Brightfield, 40× oil-immersion objective. Bone marrow smear: 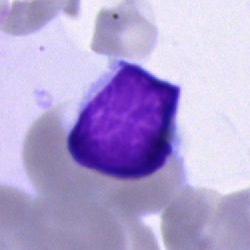Q: Which cell type is shown here?
A: This is a lymphocyte.